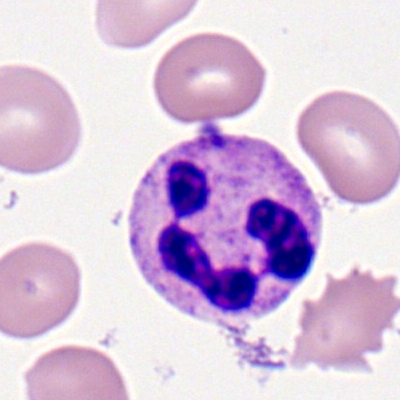Peripheral blood film, cell at the center — segmented neutrophil.